Bone marrow aspirate smear: 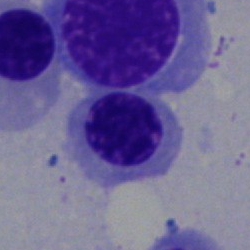 This is a nucleated red blood cell.